Brightfield microscopy, 40× oil immersion. May-Grünwald-Giemsa/Pappenheim stain. Bone marrow aspirate smear:
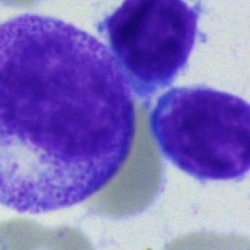Specimen: bone marrow aspirate smear.
Cell: progranulocyte.